Bone marrow smear: 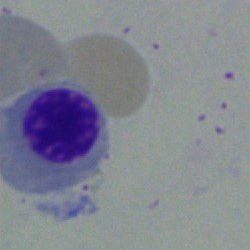Cell type: nucleated red cell.